Bone marrow smear: 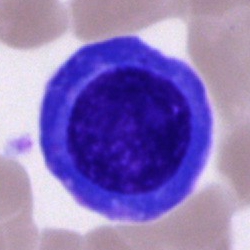
Classification = plasma cell.